Cropped around one cell; peripheral blood film: 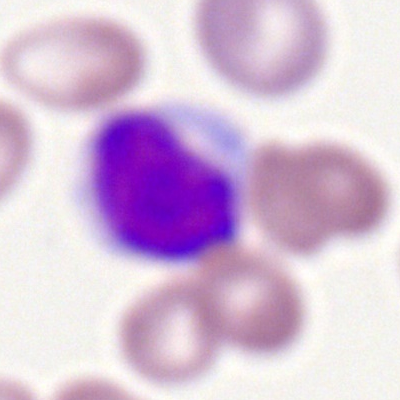

Impression → lymphocyte.